Bone marrow smear.
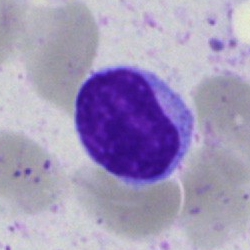 Q: What type of cell is this?
A: This is a lymphocyte.